40× oil immersion. Image size 250×250. Bone marrow smear — 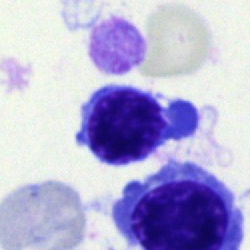Q: What type of cell is this?
A: It is a lymphocyte.